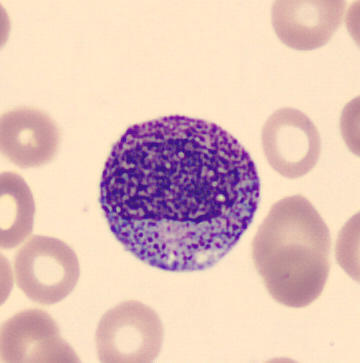 A progranulocyte.